Bone marrow aspirate smear.
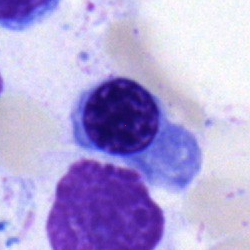Specimen: bone marrow aspirate smear.
Morphological class: erythroblast.